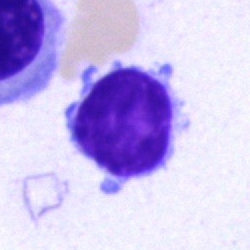
Bone marrow smear showing a lymphocyte.